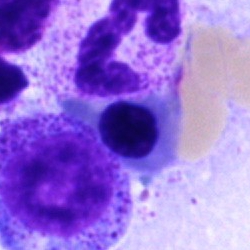This is a nucleated red cell.